Image size 250×250 · bone marrow aspirate smear · brightfield, 40× oil-immersion objective.
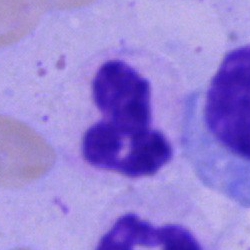 Impression → segmented neutrophil.